Peripheral blood film — 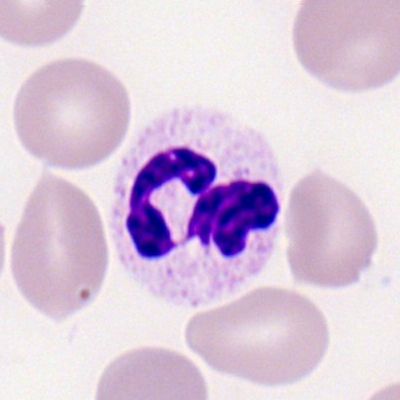
This is a polymorphonuclear neutrophil.